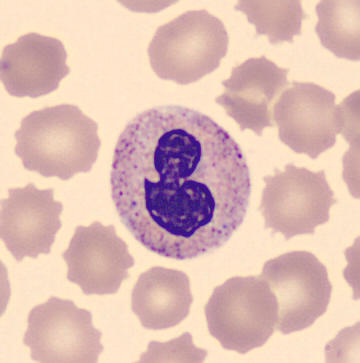 Morphology — neutrophil (band).